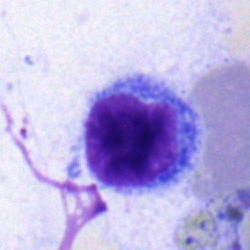
Morphological class = lymphocyte.